Bone marrow aspirate smear
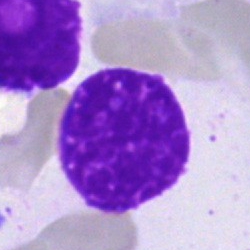

Specimen: bone marrow aspirate smear.
Cell type: artefact.